Bone marrow aspirate smear — 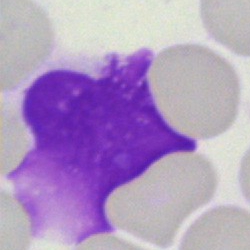

Morphology → artifact.